Bone marrow aspirate smear: 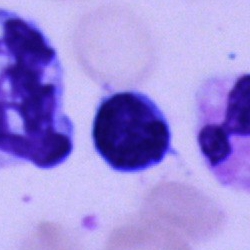The cell shown is a lymphocyte.